250 by 250 pixels. Bone marrow smear
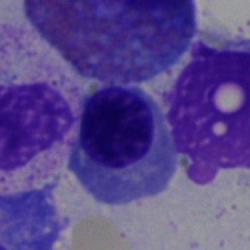

Impression — nucleated red blood cell.